Bone marrow aspirate smear.
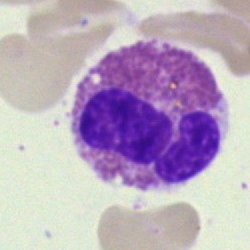
An eosinophil.